Peripheral blood film:
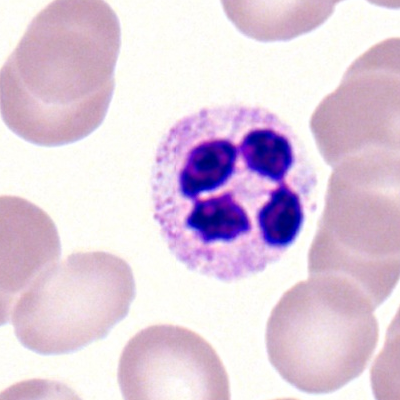 Morphological class: segmented neutrophil.